Bone marrow smear.
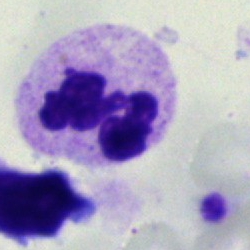 Cell at the center identified as a neutrophil (segmented).